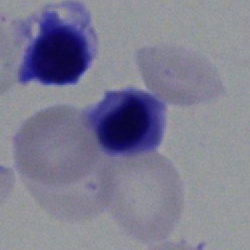 Morphology — nucleated red cell.